Bone marrow aspirate smear.
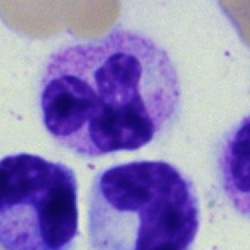
Morphology → segmented neutrophil.